Brightfield, 40× oil-immersion objective; 250×250 px; bone marrow smear:
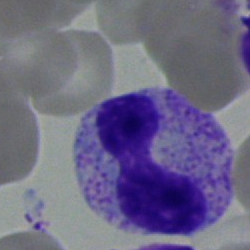
Morphological class — neutrophil (band).